Bone marrow aspirate smear: 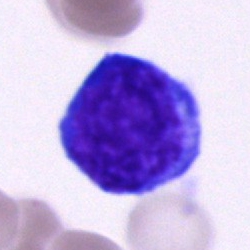
Specimen: bone marrow smear.
Cell type: blast.